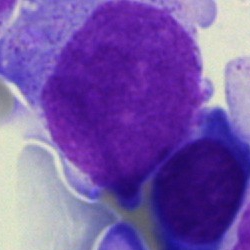

{"cell_type": "blast"}